Bone marrow smear; brightfield microscopy, 40× oil immersion
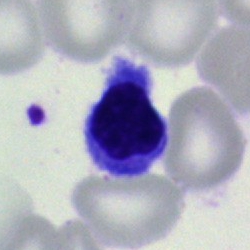

Cell at the center identified as an erythroblast.